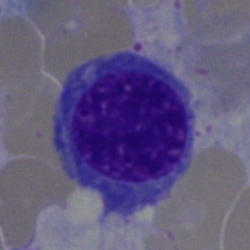

Morphological class: normoblast.